Bone marrow smear · 250 by 250 pixels · Pappenheim-stained:
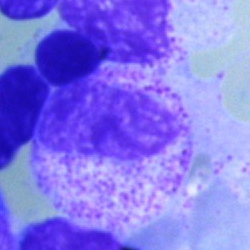

Cell at the center identified as a band-form neutrophil.